Bone marrow smear; 250×250.
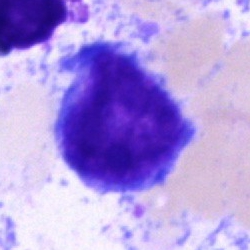 A blast cell.